Romanowsky stain. 100× oil immersion, 14.14 px/µm. Peripheral blood film: 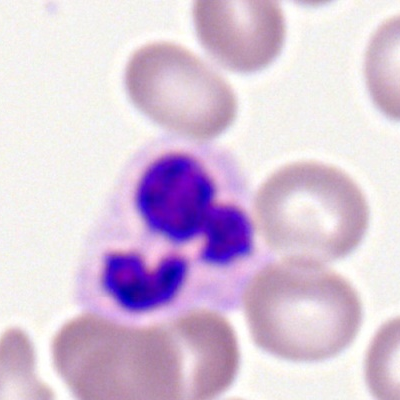
Specimen: peripheral blood film.
Morphological class: neutrophil (segmented).
Lineage: myeloid.